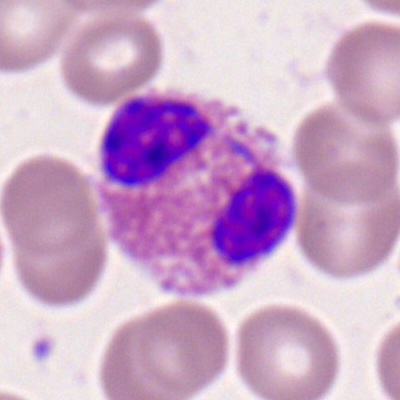Specimen: peripheral blood smear.
Classification: eosinophilic granulocyte.
Lineage: myeloid.